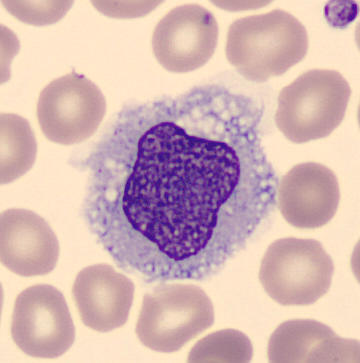
Cell — monocyte.